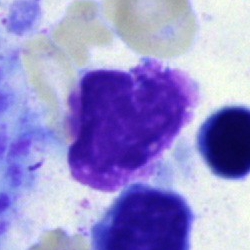
An artefact on a bone marrow smear.